MGG-stained · bone marrow aspirate smear · brightfield microscopy, 40× oil immersion:
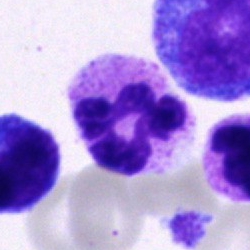

The cell type is segmented neutrophil.